Image size 250×250 · bone marrow smear: 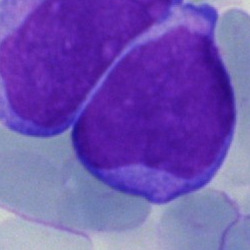 {"cell_type": "blast cell"}